40× objective, oil immersion. Bone marrow smear: 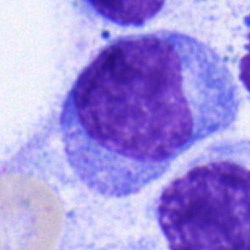

Promyelocyte.